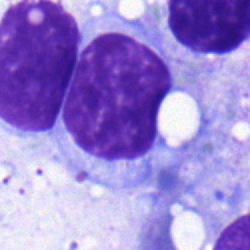 A lymphocyte on a bone marrow smear.